MGG-stained. Single-cell crop. Bone marrow smear:
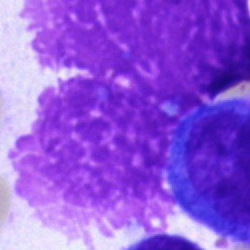
Specimen: bone marrow aspirate smear.
Cell: artefact.